Peripheral blood smear. Cell of interest centered in the field — 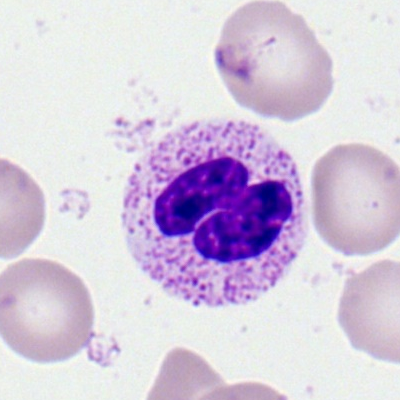
Cell type = neutrophil (segmented).